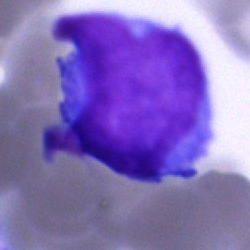

This is a blast cell.